Peripheral blood smear: 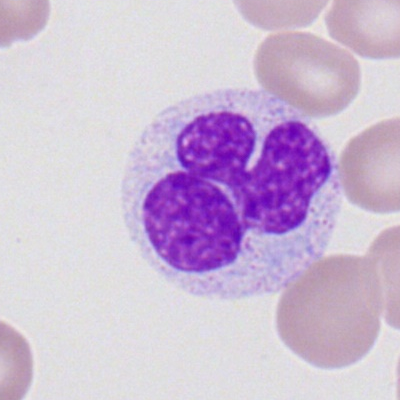
Cell: neutrophil (segmented).